400 by 400 pixels; peripheral blood film.
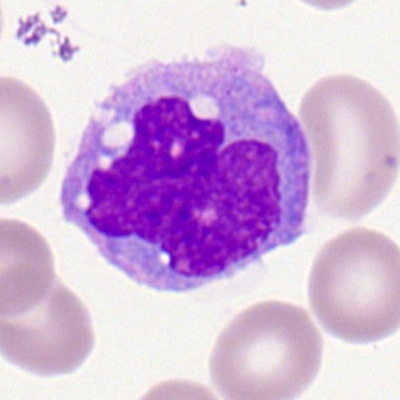

Impression → monocyte.